40× oil immersion. Bone marrow aspirate smear:
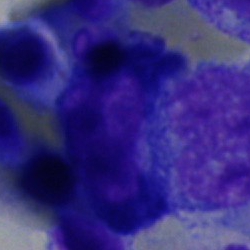Morphology consistent with an artefact.